Bone marrow aspirate smear — 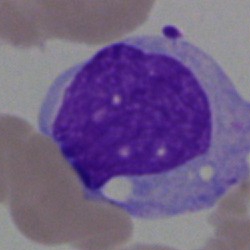 Specimen: bone marrow aspirate smear.
Classification: monocyte.